Bone marrow smear
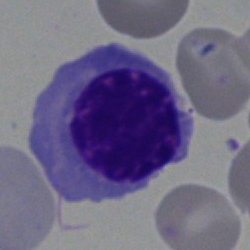

Specimen: bone marrow smear.
Cell type: nucleated red blood cell.
Lineage: erythroid.